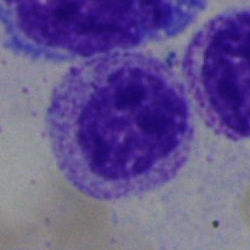Q: What is shown here?
A: A myelocyte.